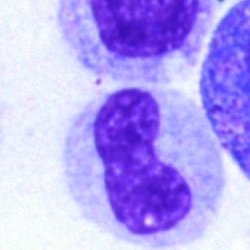 Specimen: bone marrow aspirate smear.
Morphological class: stab cell.
Lineage: myeloid.